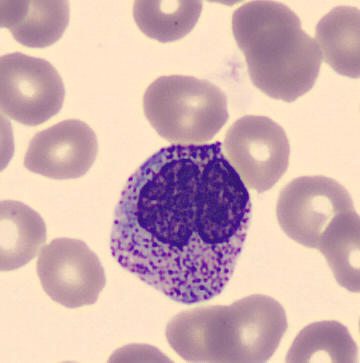 Cell: metamyelocyte.